250 by 250 pixels. Bone marrow smear. MGG-stained: 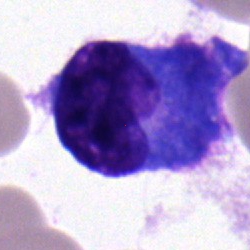Q: What is the morphological classification of this cell?
A: Plasma cell.